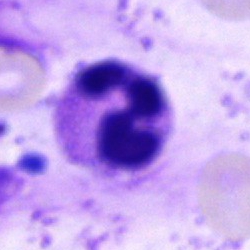 Cell: polymorphonuclear neutrophil.